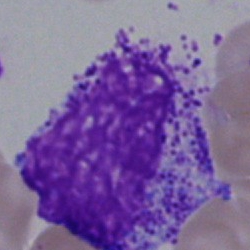
The cell shown is an artefact.